Bone marrow smear
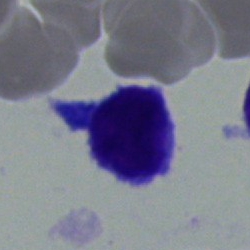

A lymphocyte.